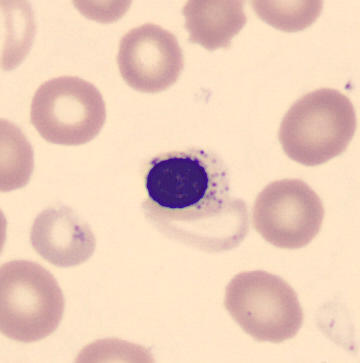Acquisition: Peripheral blood smear.

Q: What is the morphological classification of this cell?
A: A nucleated red cell.